Cell of interest centered in the field. Brightfield, 40× oil-immersion objective. Bone marrow smear
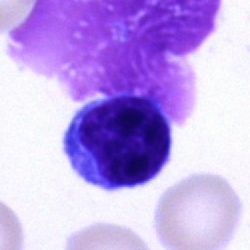 Specimen: bone marrow smear.
Cell type: lymphocyte.